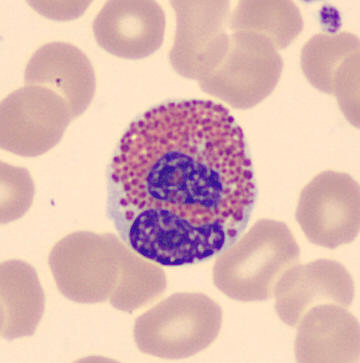
Acquisition: Field centered on one cell · peripheral blood smear.
The morphological class is eosinophil.